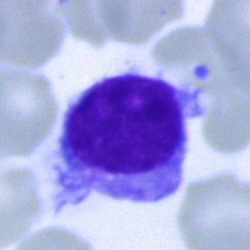 Single-cell crop from a bone marrow smear: hairy cell.